Peripheral blood film — 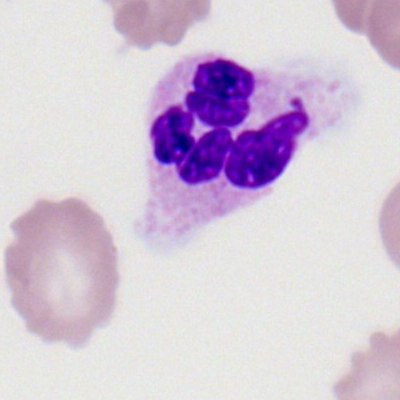

Segmented neutrophil.